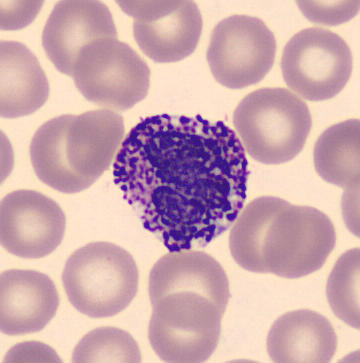Preparation: Peripheral blood film.
Cell: basophilic granulocyte.